Bone marrow smear: 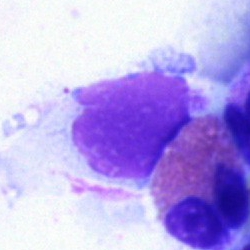
Impression → eosinophil.